Bone marrow aspirate smear
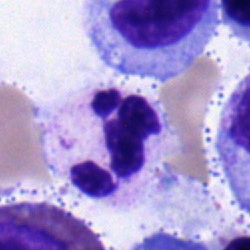

Q: What type of cell is this?
A: This is a polymorphonuclear neutrophil.